Bone marrow aspirate smear:
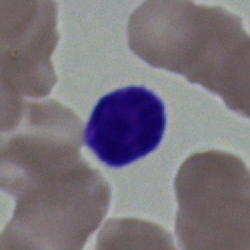Specimen: bone marrow smear.
Cell: lymphocyte.